MGG-stained · single-cell crop · bone marrow aspirate smear — 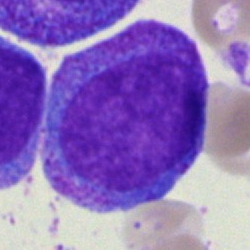{"cell_type": "promyelocyte", "lineage": "myeloid"}